Brightfield, 40× oil-immersion objective; bone marrow smear.
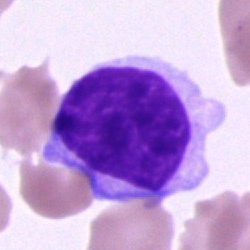
Q: Which cell type is shown here?
A: This is a lymphocyte.